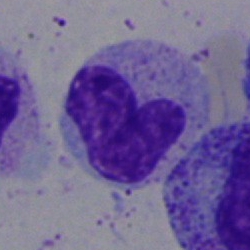 Showing a band neutrophil.